Pappenheim-stained · bone marrow smear — 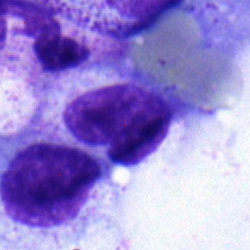Morphological class = metamyelocyte.